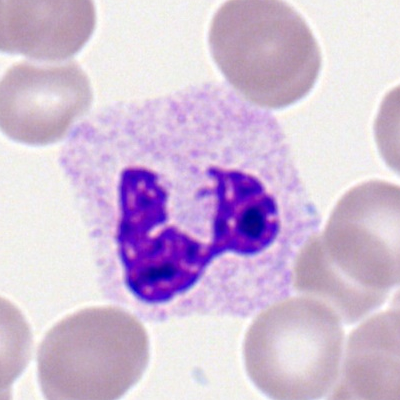 Q: What type of cell is this?
A: Segmented neutrophil.